Pappenheim-stained · bone marrow smear:
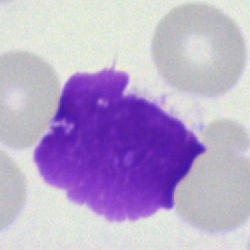 Q: What is shown here?
A: It is an artifact.